Bone marrow aspirate smear; image size 250×250:
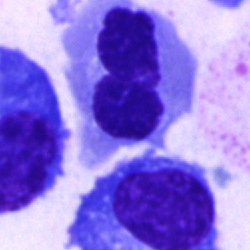 {"cell_type": "erythroblast"}